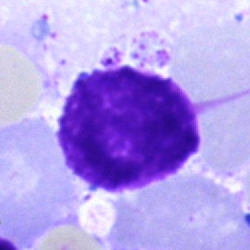

Artifact.